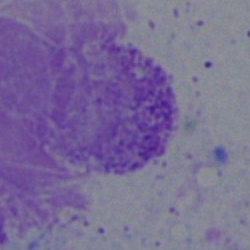Showing an artifact.